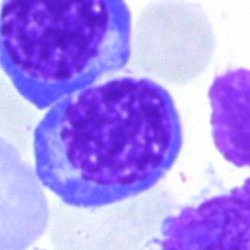Classification: nucleated red cell.